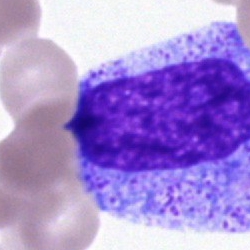 Bone marrow aspirate smear, cell at the center — promyelocyte.